Bone marrow aspirate smear
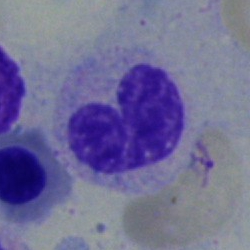

{"cell_type": "band neutrophil", "lineage": "myeloid"}